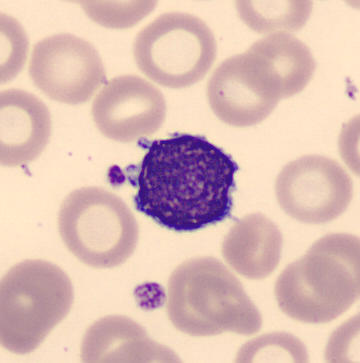A lymphocyte. Peripheral blood smear. May Grünwald-Giemsa stain.